Cell of interest centered in the field; bone marrow smear; May-Grünwald-Giemsa/Pappenheim stain:
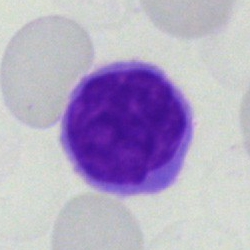 {"cell_type": "lymphocyte", "lineage": "lymphoid"}